Bone marrow aspirate smear · cell of interest centered in the field · MGG-stained
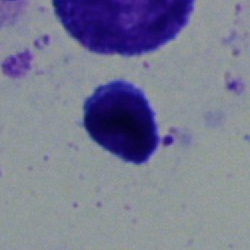

Specimen: bone marrow smear.
Cell type: lymphocyte.
Lineage: lymphoid.